Cell of interest centered in the field; bone marrow smear; brightfield, 40× oil-immersion objective — 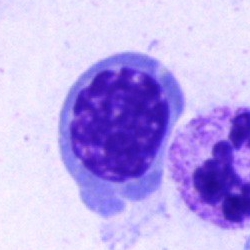

A normoblast.